Bone marrow aspirate smear:
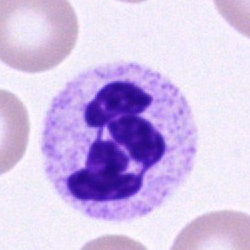
Classification: neutrophil (segmented).